Bone marrow aspirate smear — 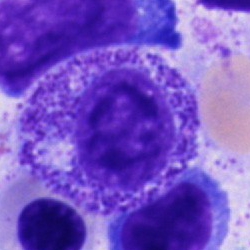 Specimen: bone marrow smear.
Classification: promyelocyte.
Lineage: myeloid.